Bone marrow smear: 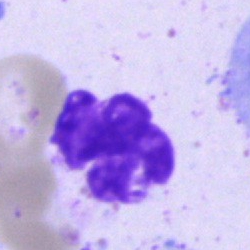 A polymorphonuclear neutrophil.